Bone marrow aspirate smear · May-Grünwald-Giemsa stain · image size 250×250 — 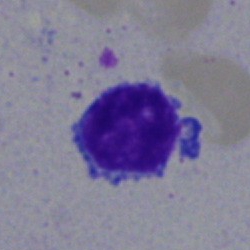 Cell at the center identified as a lymphocyte.